Bone marrow aspirate smear · May-Grünwald-Giemsa/Pappenheim stain: 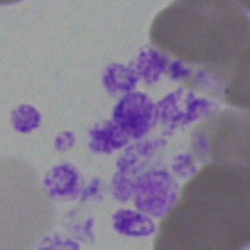
Q: What is shown here?
A: Artefact.